Bone marrow smear
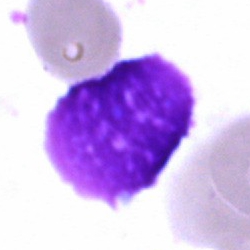 Morphology consistent with an artifact.